Bone marrow aspirate smear. Image size 250×250
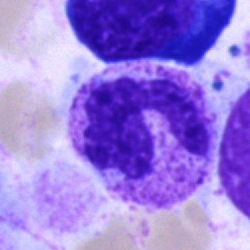 Q: What is shown here?
A: This is a polymorphonuclear neutrophil.